Cropped around one cell; 40× objective, oil immersion; bone marrow aspirate smear.
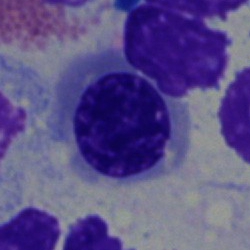
Classification — erythroblast.